Bone marrow smear · 250 by 250 pixels · May-Grünwald-Giemsa stain
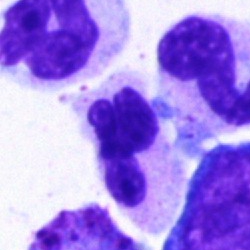Morphology — segmented neutrophil.